Bone marrow smear; May-Grünwald-Giemsa/Pappenheim stain: 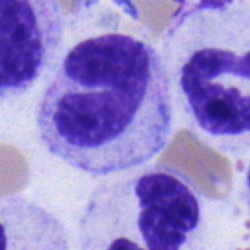
Cell type = band neutrophil.